Bone marrow smear
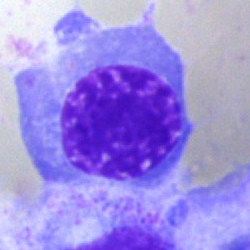 A nucleated red cell.